250×250 px · bone marrow smear — 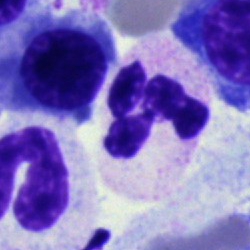This is a polymorphonuclear neutrophil.